Bone marrow smear · field centered on one cell.
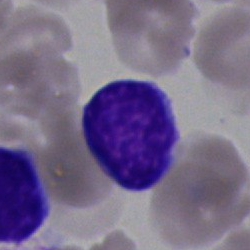 The cell shown is a lymphocyte.